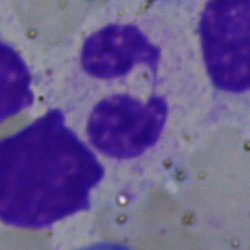Bone marrow smear showing a neutrophil (segmented).